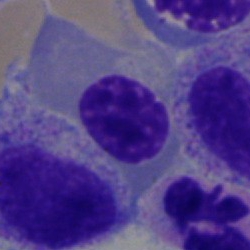
The cell shown is an erythroblast.